Bone marrow smear · image size 250×250 · Pappenheim-stained.
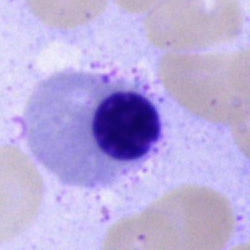Cell: normoblast.